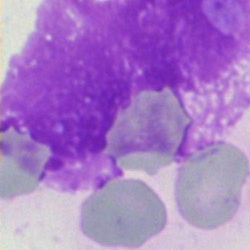Specimen: bone marrow smear.
Cell: artifact.